Bone marrow smear:
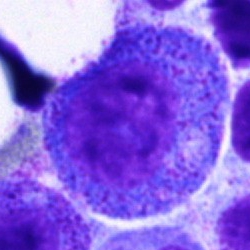
Morphological class: promyelocyte.